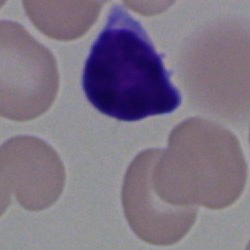 Bone marrow smear showing a lymphocyte.